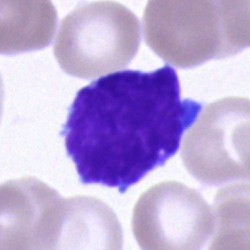
Specimen: bone marrow aspirate smear.
Cell type: lymphocyte.
Lineage: lymphoid.